Single-cell crop. Bone marrow smear — 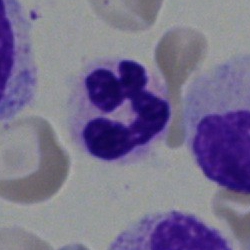
Q: What is shown here?
A: It is a neutrophil (segmented).